Bone marrow aspirate smear. Cell of interest centered in the field — 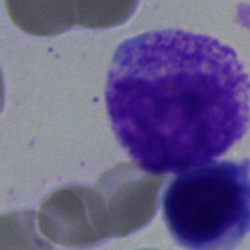

The classification is myelocyte.